Bone marrow aspirate smear.
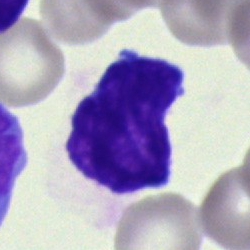
This is a blast cell.